Bone marrow smear. Cell of interest centered in the field: 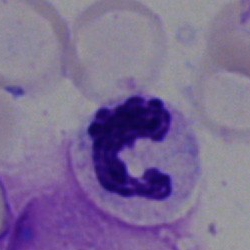

{"cell_type": "segmented neutrophil", "lineage": "myeloid"}